Bone marrow smear:
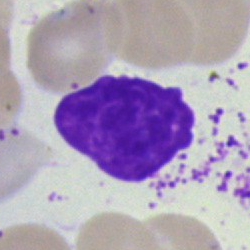Classification = artefact.